Bone marrow aspirate smear. Field centered on one cell — 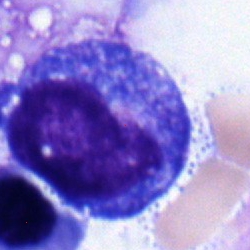
Specimen: bone marrow aspirate smear.
Cell: progranulocyte.